Bone marrow smear.
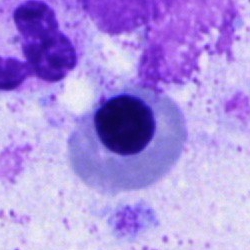
{"cell_type": "normoblast"}